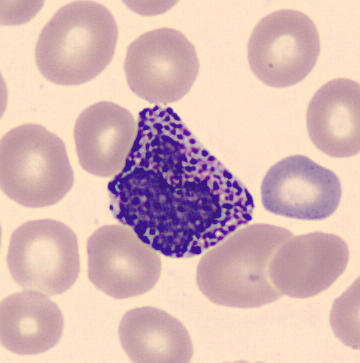Basophil.